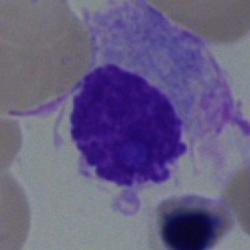 Plasmacyte.